Cell of interest centered in the field. Bone marrow smear.
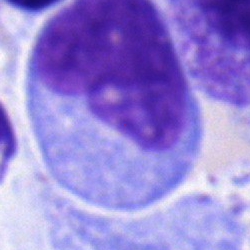 Morphology consistent with a monocyte.